Field centered on one cell · 250×250 px · bone marrow smear.
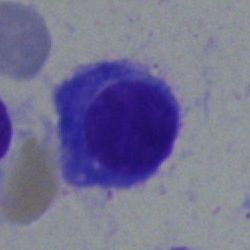

Morphology → plasma cell.